250 by 250 pixels · bone marrow aspirate smear.
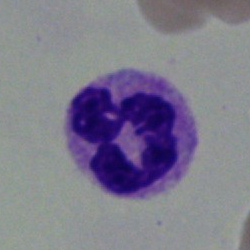
{"cell_type": "neutrophil (segmented)"}